MGG-stained. Field centered on one cell. Bone marrow smear
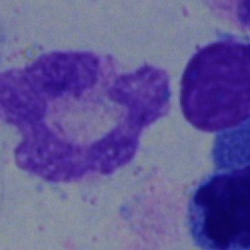Morphological class — neutrophil (segmented).